Bone marrow smear · 250×250 · brightfield, 40× oil-immersion objective — 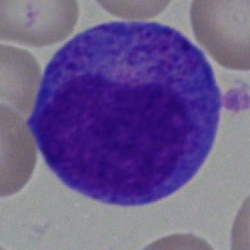Morphology consistent with a progranulocyte.